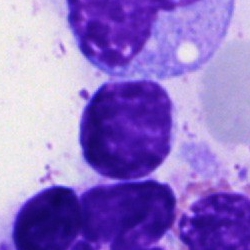

Impression — lymphocyte.